100× oil immersion; peripheral blood film.
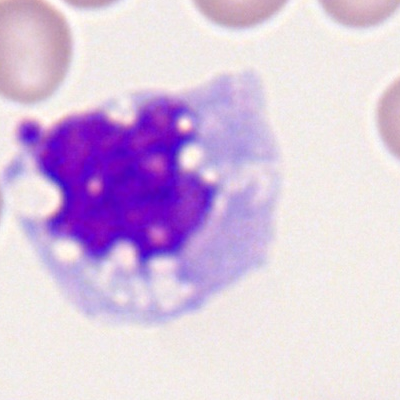Q: Identify the cell.
A: Monocyte.